Bone marrow smear. 40× objective, oil immersion: 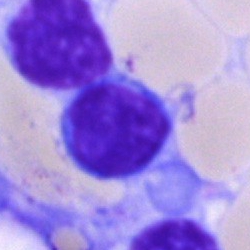{"cell_type": "lymphocyte"}